Cropped around one cell · bone marrow aspirate smear
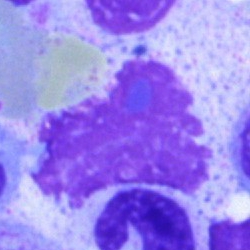Specimen: bone marrow smear.
Cell type: artifact.